Bone marrow smear.
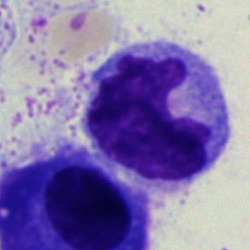
Q: What type of cell is this?
A: A monocyte.